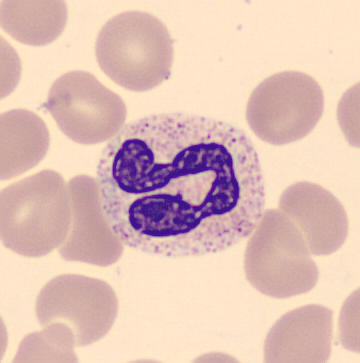Segmented neutrophil. Acquisition: Peripheral blood smear.